Bone marrow smear:
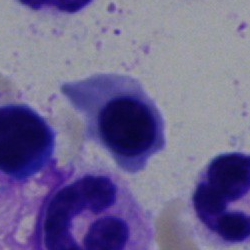

Morphology consistent with a nucleated red blood cell.